Bone marrow smear:
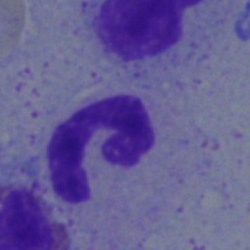

Morphological class: polymorphonuclear neutrophil.